MGG-stained. Bone marrow smear
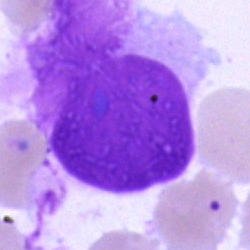 Morphology consistent with an artefact.